Peripheral blood film: 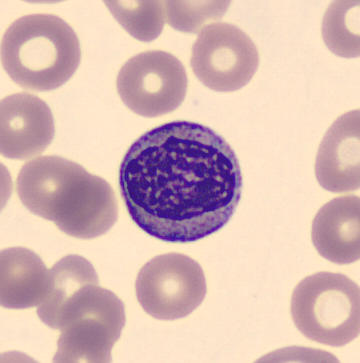 Specimen: peripheral blood film.
Cell type: myelocyte.
Lineage: myeloid.